Peripheral blood smear. Field centered on one cell.
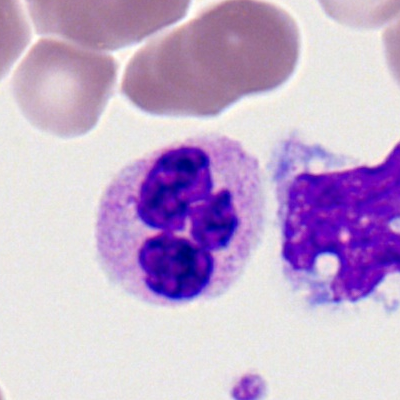Specimen: peripheral blood smear.
Cell type: polymorphonuclear neutrophil.
Lineage: myeloid.